Bone marrow aspirate smear.
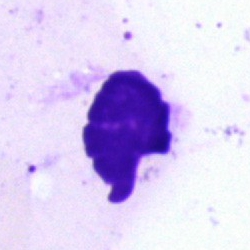
Cell at the center identified as an artifact.